400×400; peripheral blood film
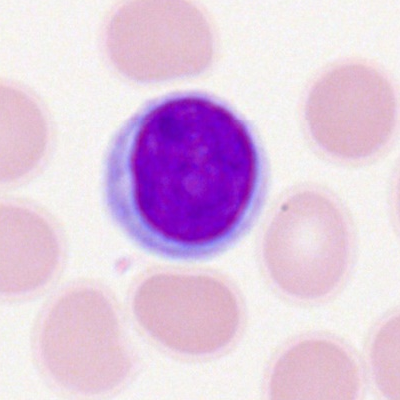

Cell at the center identified as a typical lymphocyte.